MGG-stained · cell of interest centered in the field · bone marrow smear: 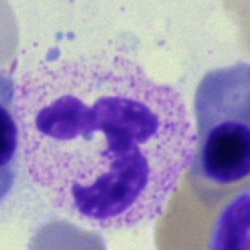
Specimen: bone marrow aspirate smear.
Morphological class: neutrophil (segmented).
Lineage: myeloid.